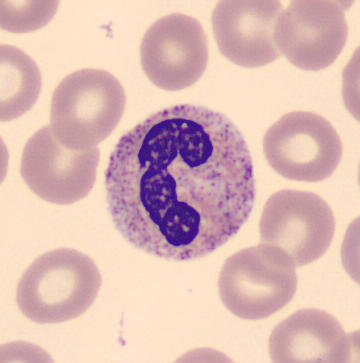

Band-form neutrophil.